Bone marrow smear
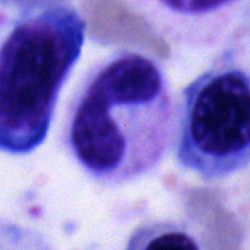

{"cell_type": "band neutrophil", "lineage": "myeloid"}